Image size 250×250 · bone marrow aspirate smear · field centered on one cell:
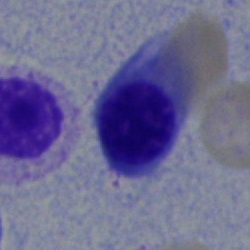
Specimen: bone marrow aspirate smear.
Cell: nucleated red cell.
Lineage: erythroid.